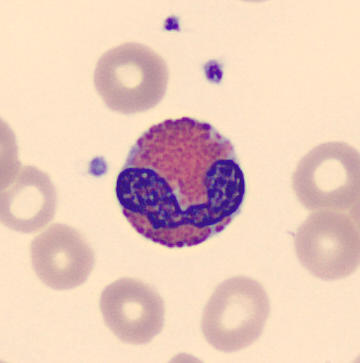
Image size 360×363. Peripheral blood film. CellaVision DM96. Classification — eosinophilic granulocyte.